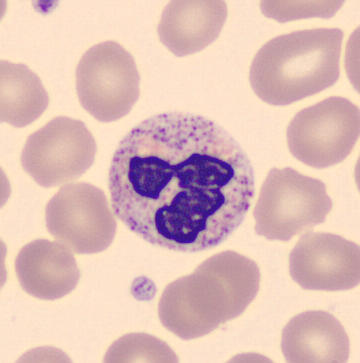

Peripheral blood smear.
Cell — segmented neutrophil.